Bone marrow aspirate smear
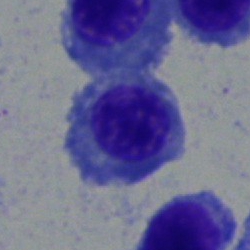 Specimen: bone marrow aspirate smear.
Cell type: normoblast.